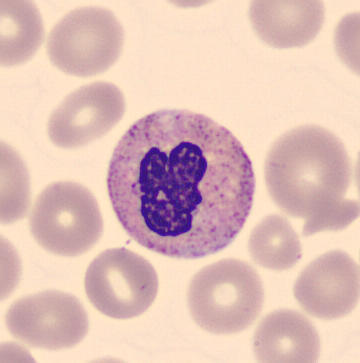

Preparation: Peripheral blood film · MGG stain.
Q: Identify the cell.
A: Neutrophil (band).